250×250 px; May-Grünwald-Giemsa stain; bone marrow smear — 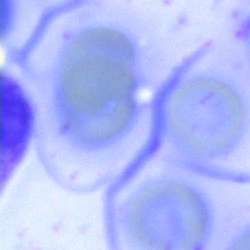

The cell is artifact.